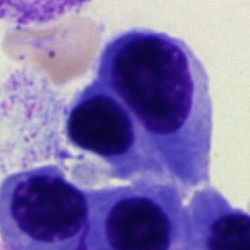 Single-cell crop from a bone marrow smear: nucleated red blood cell.